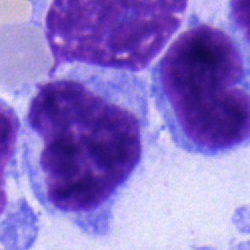
Morphology — lymphocyte.